Bone marrow aspirate smear
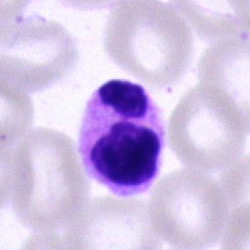
The cell type is segmented neutrophil.